Bone marrow smear:
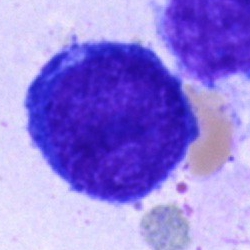

A proerythroblast.